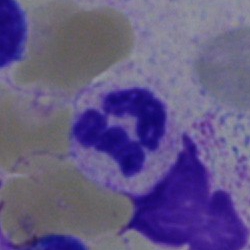
Specimen: bone marrow smear.
Cell type: neutrophil (segmented).